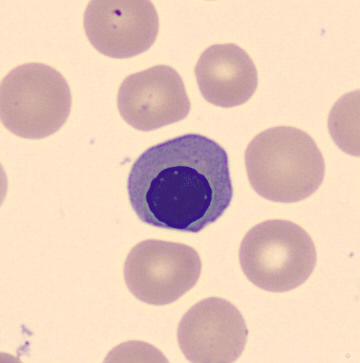

Classification — erythroblast.

Image: Peripheral blood smear. Automated cell imaging (CellaVision DM96).